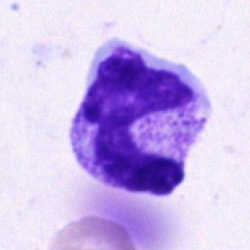 Q: What type of cell is this?
A: It is a neutrophil (segmented).